Bone marrow smear · cropped around one cell · image size 250×250: 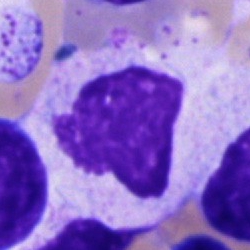

Q: What is the morphological classification of this cell?
A: It is an unidentifiable cell.